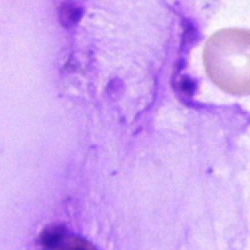Q: What is shown here?
A: An artefact.